May-Grünwald-Giemsa/Pappenheim stain · field centered on one cell · bone marrow smear
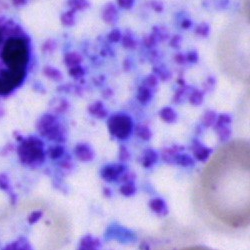
Q: What type of cell is this?
A: An other cell.